Brightfield, 40× oil-immersion objective. Bone marrow smear:
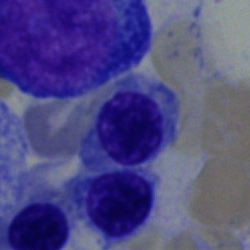A nucleated red cell.